Bone marrow aspirate smear
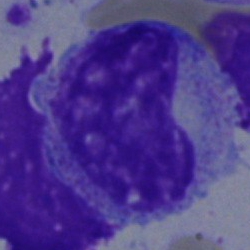
The cell shown is a metamyelocyte.